Pappenheim-stained; bone marrow smear:
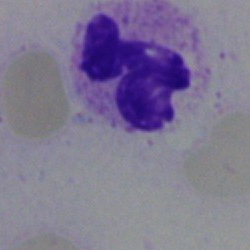
Morphological class — segmented neutrophil.